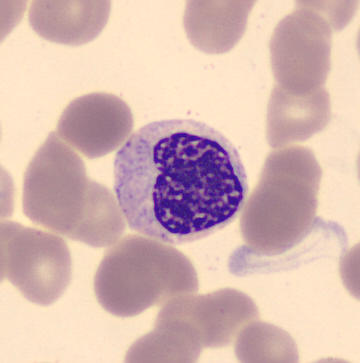 Image: Field centered on one cell · peripheral blood film.

Identified as a myelocyte.